Bone marrow aspirate smear.
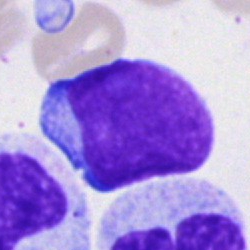 A blast.